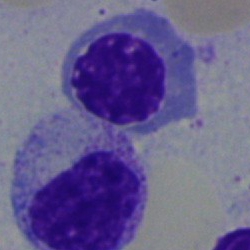

Q: Identify the cell.
A: It is an erythroblast.